Single-cell crop · bone marrow aspirate smear:
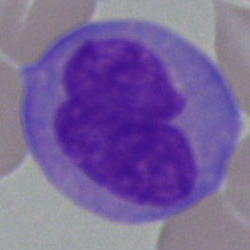
Q: What type of cell is this?
A: A monocyte.